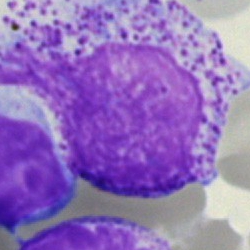 Cell type: myelocyte.